40× oil immersion. Bone marrow aspirate smear: 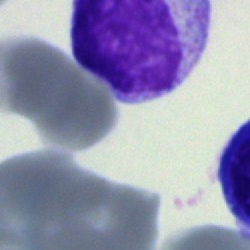 Cell at the center identified as an artefact.